Bone marrow aspirate smear · single-cell crop.
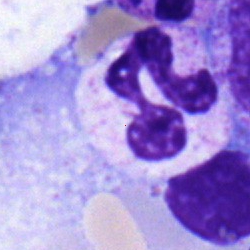
Q: What cell is this?
A: A segmented neutrophil.